Bone marrow smear — 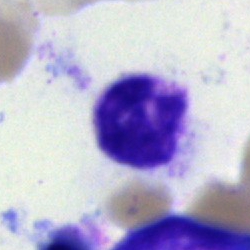Q: Identify the cell.
A: A segmented neutrophil.